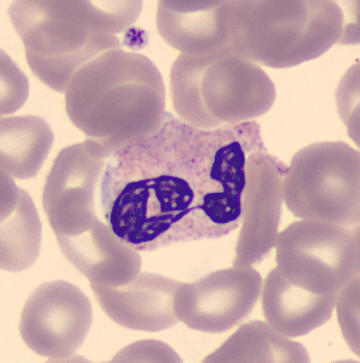Morphological class = neutrophil (segmented).

Image: Peripheral blood film.